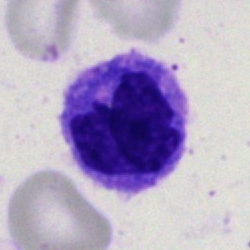
Bone marrow aspirate smear, cell at the center — monocyte.